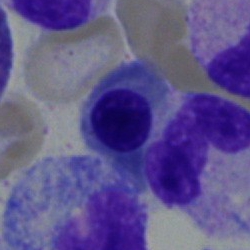

Showing an erythroblast.